Single-cell crop. Bone marrow smear: 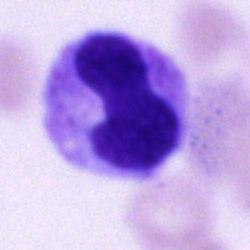

Showing a neutrophil (band).